Bone marrow aspirate smear
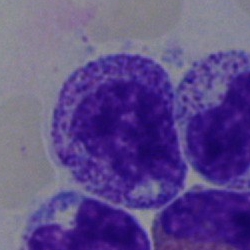The cell shown is a myelocyte.